Bone marrow aspirate smear — 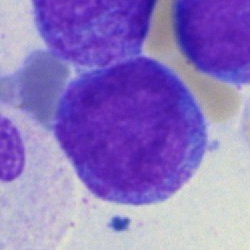
Classification = promyelocyte.